Single-cell crop. Bone marrow aspirate smear:
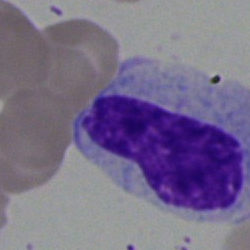 This is a metamyelocyte.